Bone marrow smear.
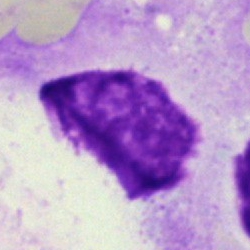 {"cell_type": "artifact"}